Bone marrow aspirate smear. Field centered on one cell
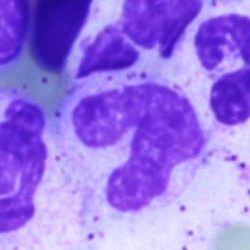

This is a stab cell.